Bone marrow aspirate smear · MGG-stained · field centered on one cell — 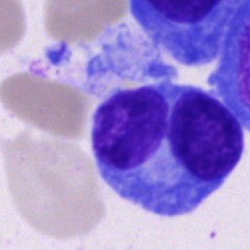

Specimen: bone marrow aspirate smear.
Classification: plasmacyte.
Lineage: lymphoid.